Peripheral blood smear.
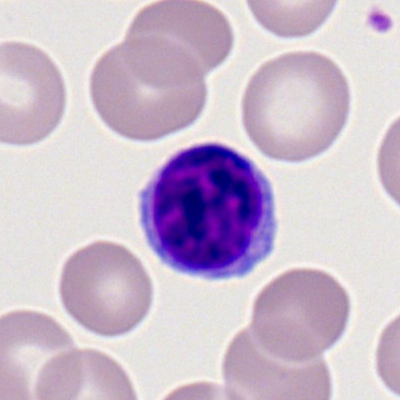 Q: Which cell type is shown here?
A: Typical lymphocyte.